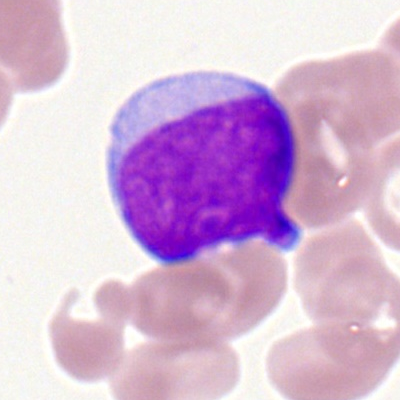
Q: What is the morphological classification of this cell?
A: A myeloblast.